Bone marrow smear:
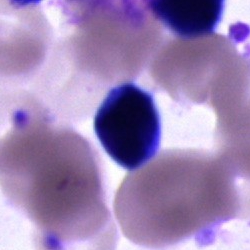
Unidentifiable cell.